Bone marrow aspirate smear
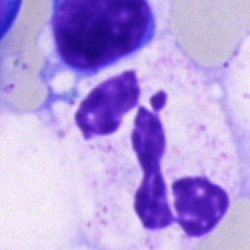This is a polymorphonuclear neutrophil.